May-Grünwald-Giemsa/Pappenheim stain. Bone marrow smear: 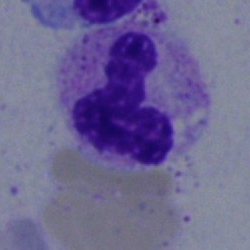
Q: What type of cell is this?
A: A neutrophil (segmented).